Bone marrow smear: 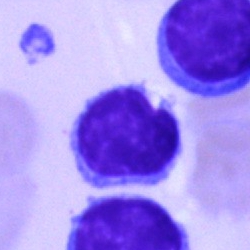
The cell shown is a lymphocyte.